Cropped around one cell. Bone marrow aspirate smear. Brightfield microscopy, 40× oil immersion — 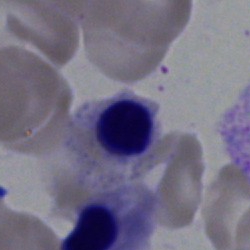
A nucleated red blood cell.